Bone marrow aspirate smear
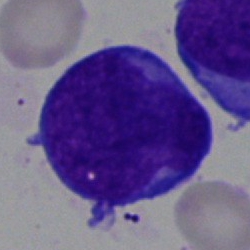
Cell at the center identified as a blast.